May-Grünwald-Giemsa/Pappenheim stain · bone marrow smear
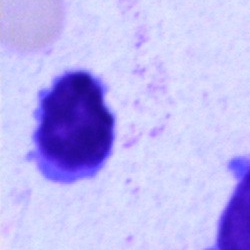Morphology consistent with a lymphocyte.